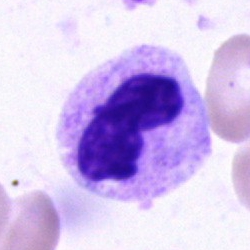
Bone marrow aspirate smear, cell at the center — polymorphonuclear neutrophil.